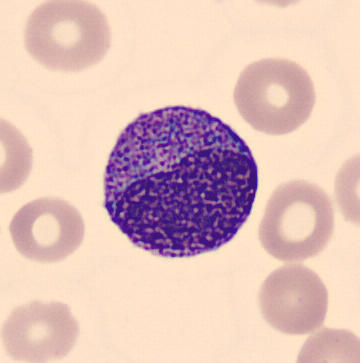Impression — progranulocyte.